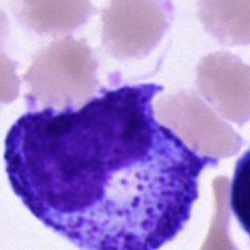 {"cell_type": "progranulocyte", "lineage": "myeloid"}